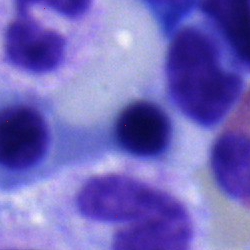 Cell at the center identified as an erythroblast.